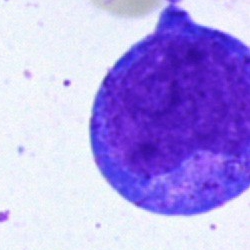 Cell at the center identified as a progranulocyte.